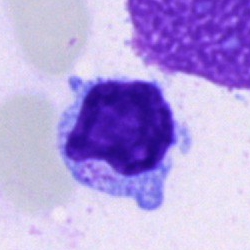 Cell type = lymphocyte.